Bone marrow aspirate smear.
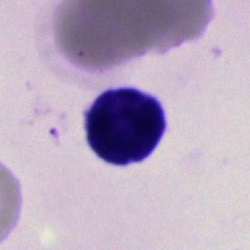
Morphological class — lymphocyte.